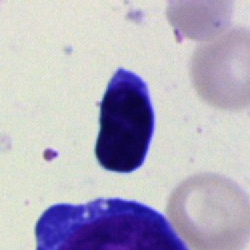
Cell type — lymphocyte.